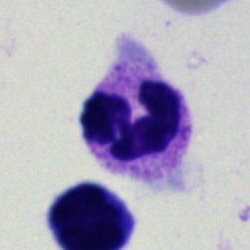

Showing a neutrophil (segmented).